Bone marrow smear: 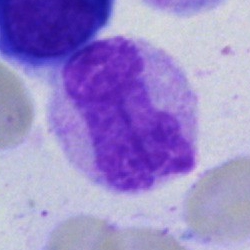 This is a neutrophil (band).